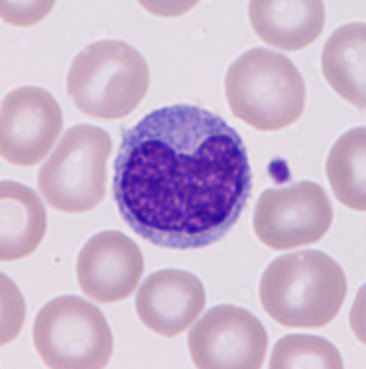Image: Peripheral blood smear. A monocyte.